Bone marrow smear — 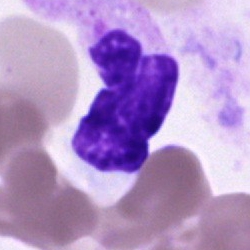

Specimen: bone marrow smear.
Morphological class: unidentifiable cell.